Cell of interest centered in the field. MGG-stained. Bone marrow smear — 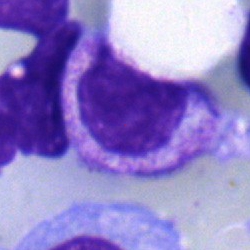Q: Which cell type is shown here?
A: It is a myelocyte.